Peripheral blood film — 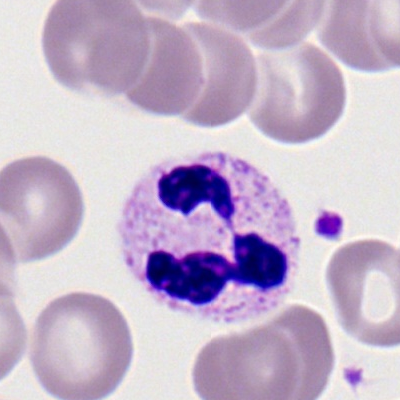
A polymorphonuclear neutrophil.